Bone marrow aspirate smear:
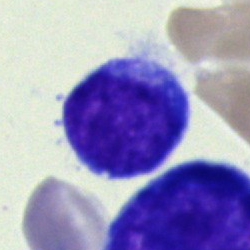 Impression → lymphocyte.